Bone marrow aspirate smear.
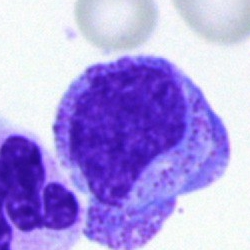

Morphology consistent with a metamyelocyte.